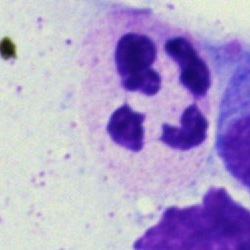

Q: What is the morphological classification of this cell?
A: This is a neutrophil (segmented).